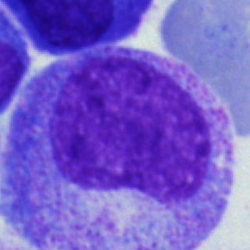

Single-cell crop from a bone marrow smear: progranulocyte.